Peripheral blood smear:
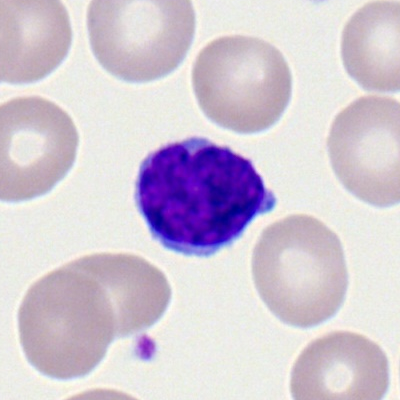 Q: What type of cell is this?
A: Lymphocyte.